Bone marrow aspirate smear; 40× oil immersion:
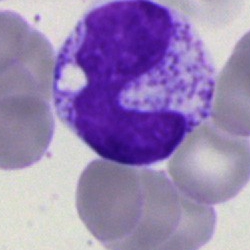
The classification is segmented neutrophil.